Bone marrow smear: 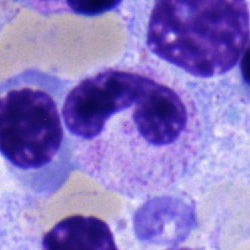

Showing a stab cell.